Bone marrow aspirate smear · single-cell crop: 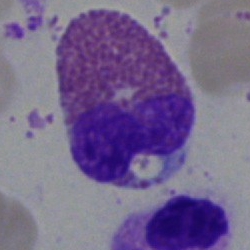

{"cell_type": "eosinophilic granulocyte", "lineage": "myeloid"}